Bone marrow smear; May-Grünwald-Giemsa/Pappenheim stain
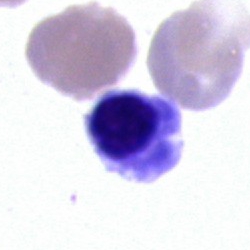

Nucleated red cell.